Bone marrow aspirate smear: 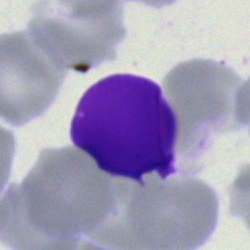This is an artefact.